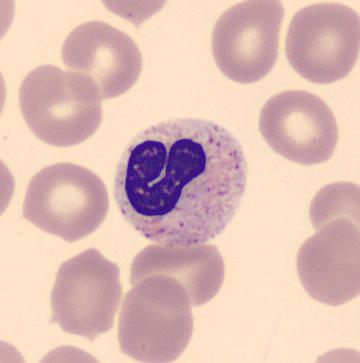 Morphology — band-form neutrophil.